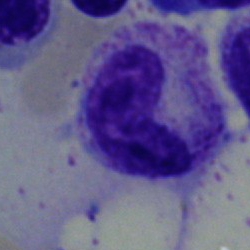

Morphology → neutrophil (band).